250×250. Bone marrow aspirate smear.
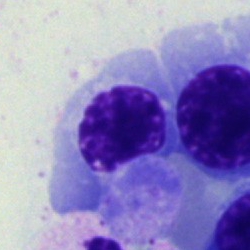 The cell shown is an erythroblast.